Bone marrow aspirate smear
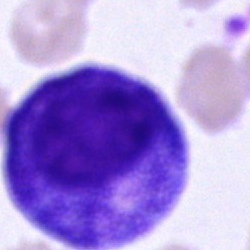Cell at the center identified as a promyelocyte.